Bone marrow aspirate smear; cell of interest centered in the field: 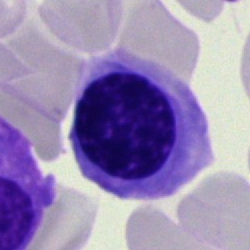 Cell type: nucleated red blood cell.